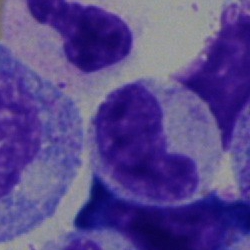
Single-cell crop from a bone marrow smear: band-form neutrophil.